Cell of interest centered in the field · bone marrow smear
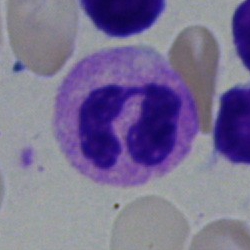
Morphology — segmented neutrophil.